Bone marrow smear
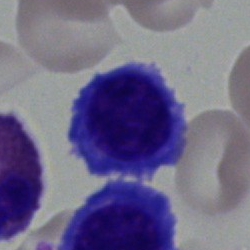 This is a nucleated red blood cell.